Bone marrow smear: 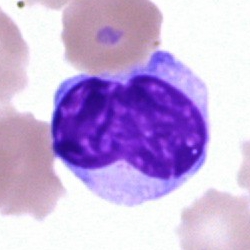

Morphology — hairy cell.